250×250 px · bone marrow aspirate smear.
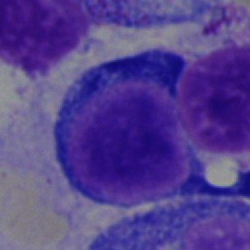

A pronormoblast.